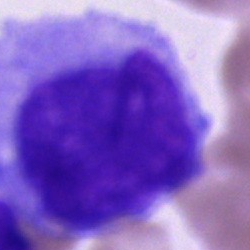

An unidentifiable cell on a bone marrow smear.